Bone marrow smear
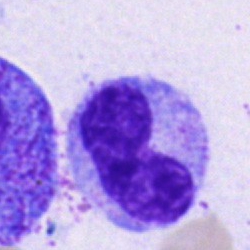
Specimen: bone marrow aspirate smear.
Cell: metamyelocyte.
Lineage: myeloid.